Bone marrow smear
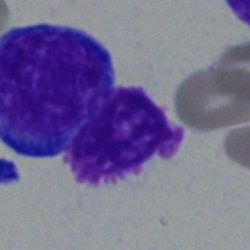
Morphology — lymphocyte.